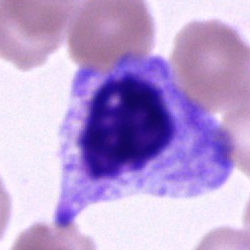
The classification is unidentifiable cell.